Pappenheim-stained; bone marrow smear:
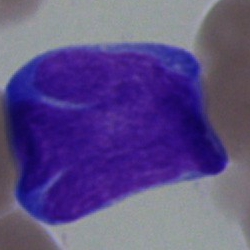A blast.